Bone marrow smear; brightfield, 40× oil-immersion objective: 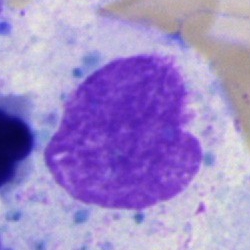

Showing an artefact.